Bone marrow smear · May-Grünwald-Giemsa stain · 40× objective, oil immersion:
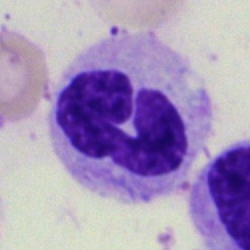
Q: What is the morphological classification of this cell?
A: This is a polymorphonuclear neutrophil.